250 by 250 pixels · bone marrow aspirate smear.
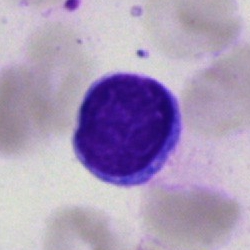

Cell: lymphocyte.